Peripheral blood smear. Cell of interest centered in the field. Romanowsky-stained:
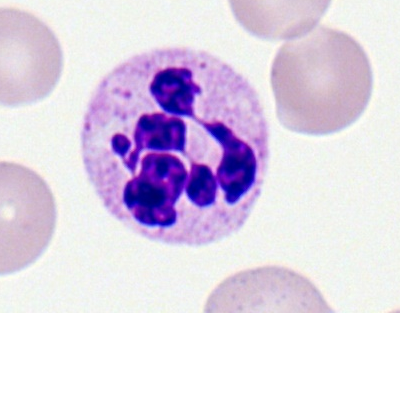{"cell_type": "neutrophil (segmented)", "lineage": "myeloid"}